Bone marrow aspirate smear.
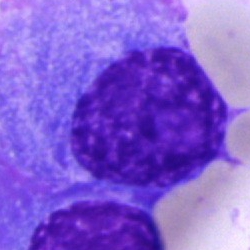
Morphology consistent with a plasma cell.